Pappenheim-stained. Bone marrow aspirate smear. 250×250: 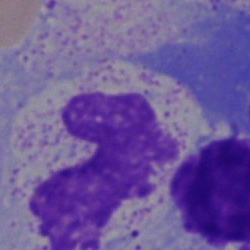

The cell shown is an artifact.